Field centered on one cell · Pappenheim-stained · bone marrow smear:
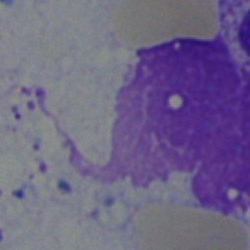

Morphology → artifact.